Bone marrow smear.
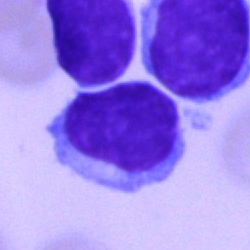

Cell at the center identified as a lymphocyte.